Peripheral blood smear · 400×400 px — 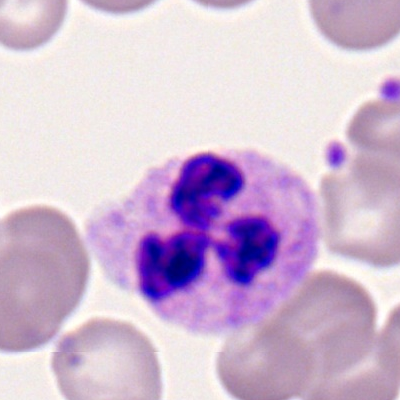Cell at the center identified as a segmented neutrophil.